Peripheral blood film; 400 by 400 pixels — 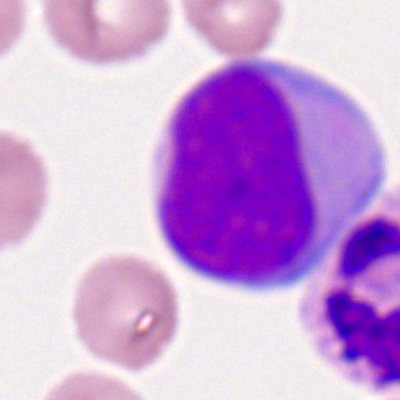 The cell shown is a myeloblast.